Bone marrow smear: 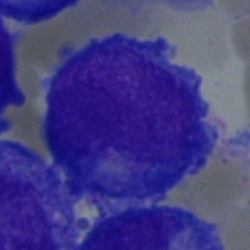The cell shown is a blast.